Bone marrow smear.
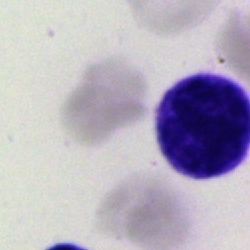

Lymphocyte.